Peripheral blood film:
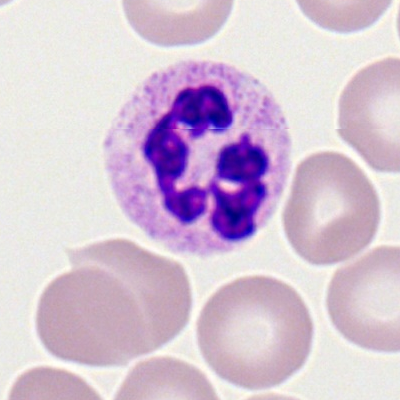
Cell at the center identified as a polymorphonuclear neutrophil.